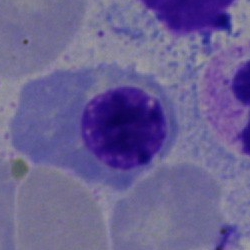
Specimen: bone marrow aspirate smear.
Cell: normoblast.